Bone marrow smear
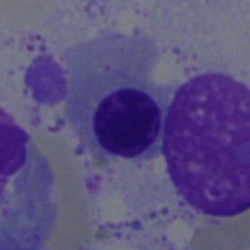 The classification is normoblast.